Bone marrow aspirate smear:
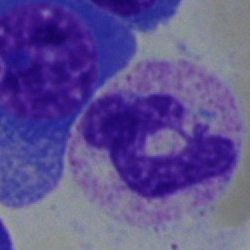

Q: What type of cell is this?
A: Segmented neutrophil.